Bone marrow aspirate smear:
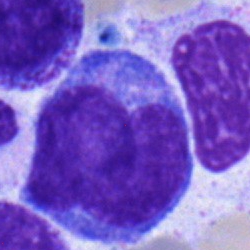

Classification = blast.